Brightfield, 40× oil-immersion objective. Bone marrow smear — 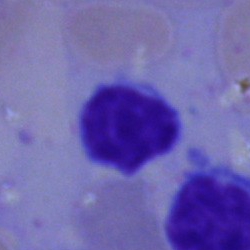Morphology consistent with a lymphocyte.